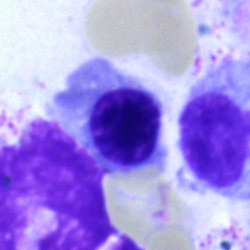
Q: Which cell type is shown here?
A: Nucleated red cell.